Bone marrow aspirate smear:
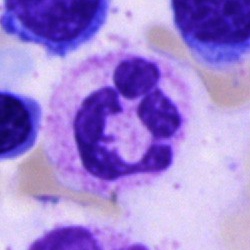

{"cell_type": "polymorphonuclear neutrophil"}